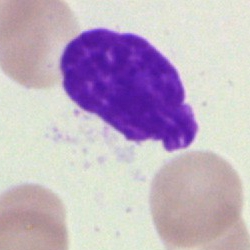
Specimen: bone marrow aspirate smear.
Classification: artifact.